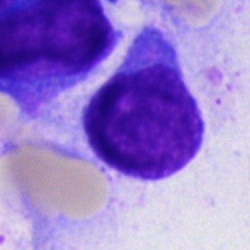 Morphology consistent with a blast.